250 by 250 pixels; bone marrow aspirate smear:
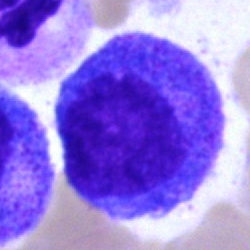
Specimen: bone marrow smear.
Cell: progranulocyte.
Lineage: myeloid.